250×250 px · bone marrow smear: 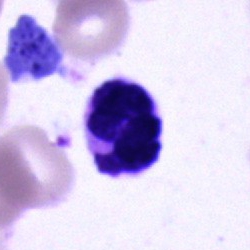
Specimen: bone marrow smear.
Cell: unidentifiable cell.